May-Grünwald-Giemsa stain · bone marrow smear
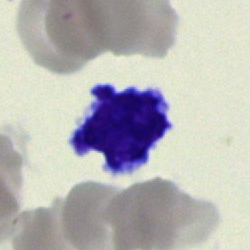 Specimen: bone marrow aspirate smear.
Cell type: lymphocyte.
Lineage: lymphoid.